MGG-stained. 40× objective, oil immersion. Bone marrow aspirate smear:
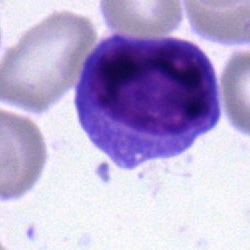

Specimen: bone marrow aspirate smear.
Classification: lymphocyte.
Lineage: lymphoid.